Brightfield, 100× oil-immersion objective; image size 400×400; peripheral blood film: 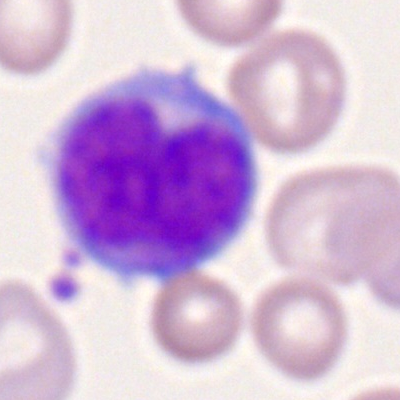
Q: Identify the cell.
A: A monocyte.